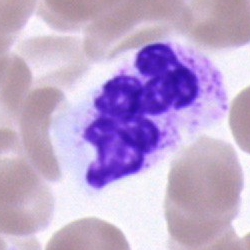Impression → polymorphonuclear neutrophil.